Bone marrow smear — 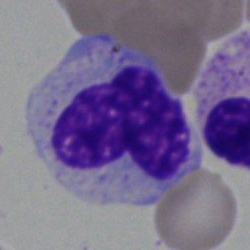Impression → metamyelocyte.